Field centered on one cell. 250 by 250 pixels. Bone marrow smear: 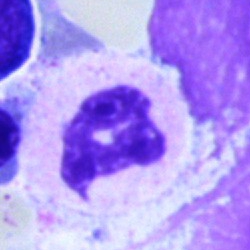{"cell_type": "segmented neutrophil", "lineage": "myeloid"}